Bone marrow smear. 40× oil immersion.
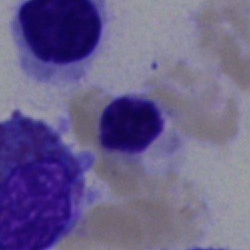

Q: What is shown here?
A: A nucleated red cell.